Bone marrow smear.
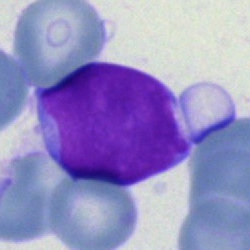
Q: What cell is this?
A: A lymphocyte.